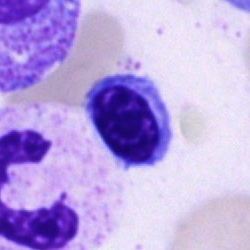
Specimen: bone marrow aspirate smear.
Morphological class: erythroblast.